Image size 250×250 · 40× oil immersion · bone marrow aspirate smear: 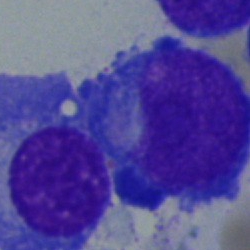
Morphology consistent with a blast.